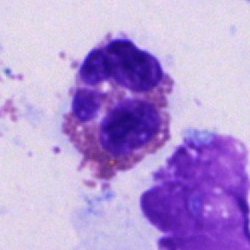

The cell shown is an eosinophilic granulocyte.